Peripheral blood smear — 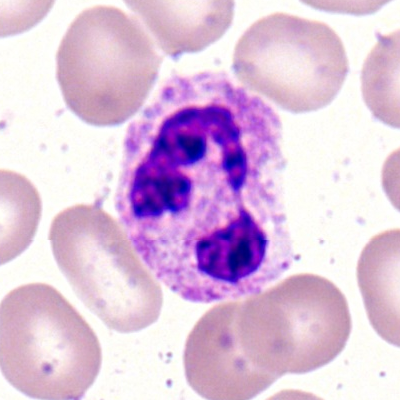
The morphological class is neutrophil (segmented).